Image size 250×250; bone marrow smear; single-cell crop:
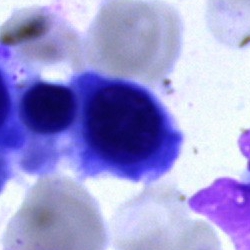{"cell_type": "normoblast", "lineage": "erythroid"}